May-Grünwald-Giemsa/Pappenheim stain · 250×250 px · bone marrow smear.
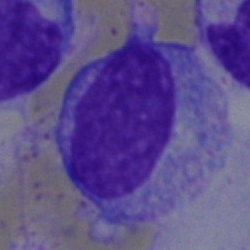 Q: What type of cell is this?
A: This is a blast.